Bone marrow aspirate smear — 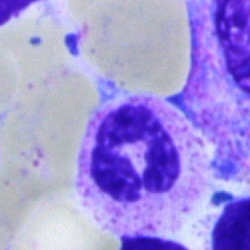 The cell is segmented neutrophil.